Bone marrow smear · 40× objective, oil immersion · 250×250:
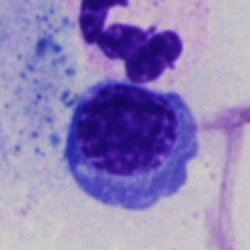
Normoblast.